May-Grünwald-Giemsa stain · bone marrow aspirate smear: 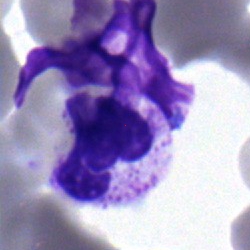
A polymorphonuclear neutrophil.